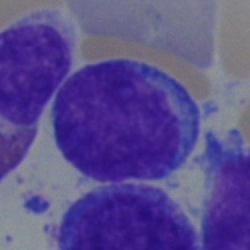Cell at the center identified as a blast.